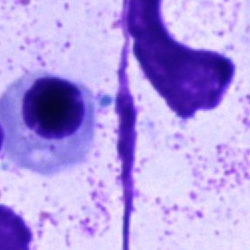
Q: What type of cell is this?
A: A nucleated red blood cell.